Bone marrow smear — 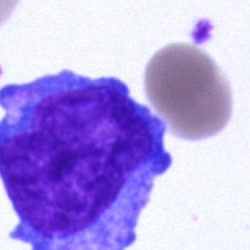 Morphology — blast.